250×250 · field centered on one cell · bone marrow smear:
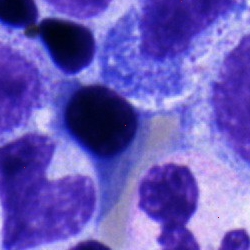Q: Which cell type is shown here?
A: It is a nucleated red cell.